Bone marrow aspirate smear. Brightfield, 40× oil-immersion objective
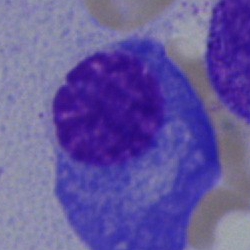 Cell at the center identified as a plasmacyte.